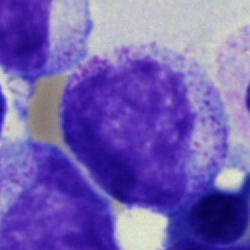
Cell at the center identified as a myelocyte.